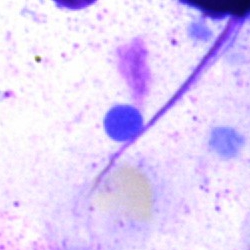

Morphology — artifact.